Single-cell crop; 250×250; bone marrow aspirate smear.
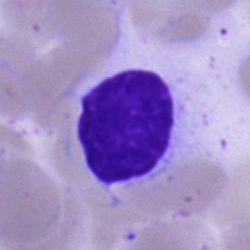

An artifact.